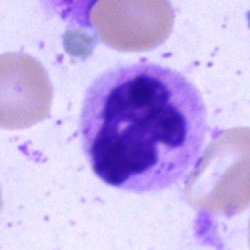 Bone marrow aspirate smear, cell at the center — polymorphonuclear neutrophil.